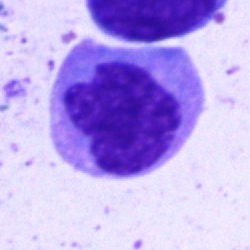Morphology consistent with an erythroblast.